40× objective, oil immersion. Bone marrow smear:
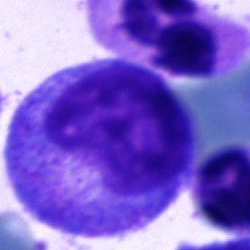A progranulocyte.